Peripheral blood smear:
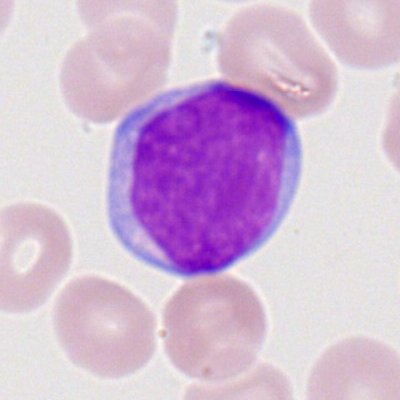Showing a myeloblast.